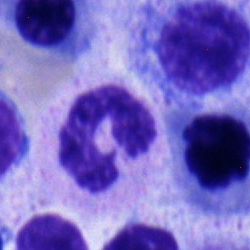{"cell_type": "stab cell", "lineage": "myeloid"}